Bone marrow smear: 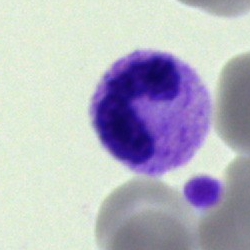

Morphology consistent with a neutrophil (segmented).